Bone marrow aspirate smear — 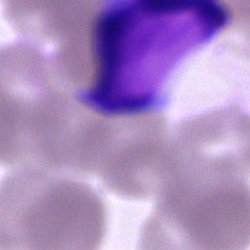

Showing an artifact.